250×250; bone marrow aspirate smear — 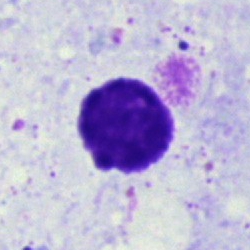

The cell is artefact.